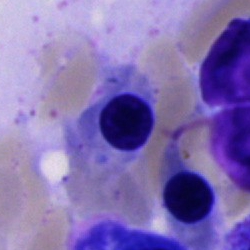 Classification — normoblast.